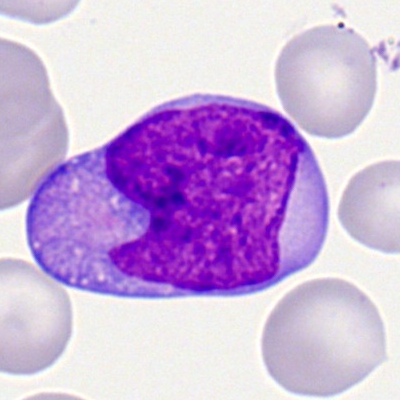 The classification is myeloblast.